Bone marrow smear.
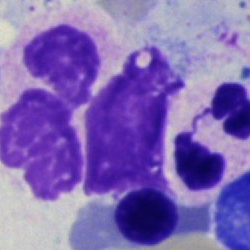This is an artefact.